Peripheral blood smear · 100× objective, oil immersion · cell of interest centered in the field: 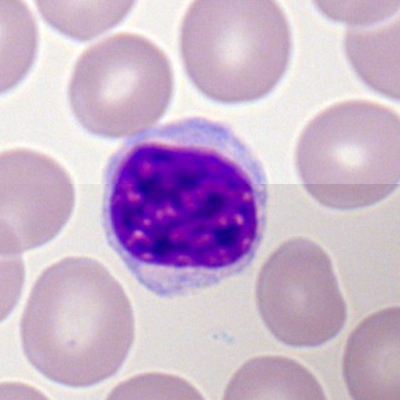
This is a lymphocyte.